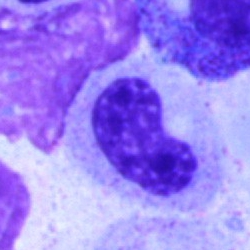
{"cell_type": "stab cell", "lineage": "myeloid"}